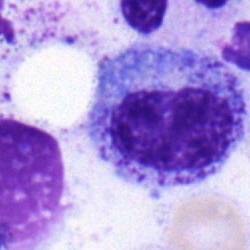
Cell type: metamyelocyte.